Bone marrow aspirate smear:
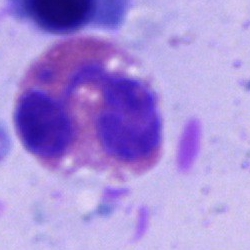
This is an eosinophilic granulocyte.